Bone marrow aspirate smear. 40× oil immersion. May-Grünwald-Giemsa stain — 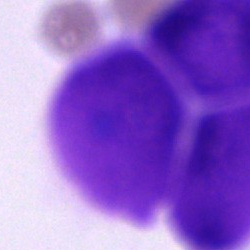
Cell at the center identified as an artefact.